Brightfield microscopy, 40× oil immersion. Bone marrow smear:
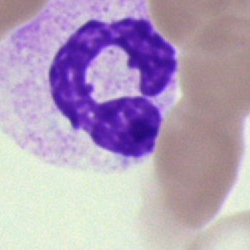 {"cell_type": "neutrophil (segmented)"}